Bone marrow aspirate smear.
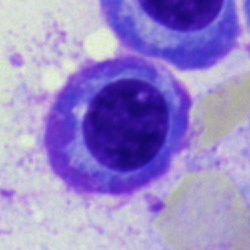 Q: What cell is this?
A: A plasmacyte.